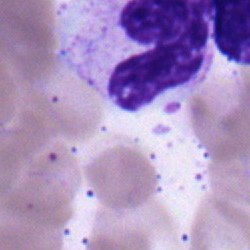
Q: What cell is this?
A: Polymorphonuclear neutrophil.